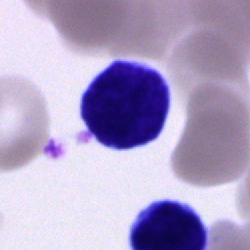
Morphological class: unidentifiable cell.